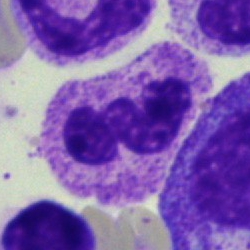 Q: What type of cell is this?
A: A segmented neutrophil.